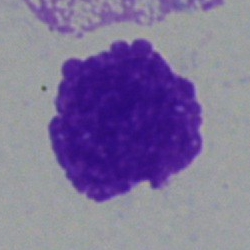An artefact on a bone marrow smear.